Bone marrow smear — 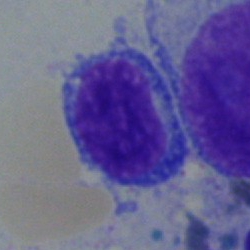
Q: What is shown here?
A: This is a lymphocyte.